Bone marrow smear
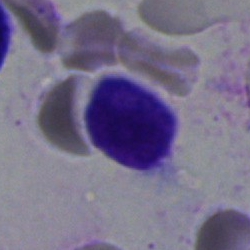The cell shown is a lymphocyte.